Cropped around one cell · May-Grünwald-Giemsa/Pappenheim stain · bone marrow smear:
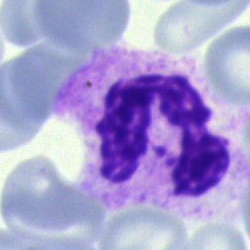 The classification is segmented neutrophil.